40× objective, oil immersion. Bone marrow smear.
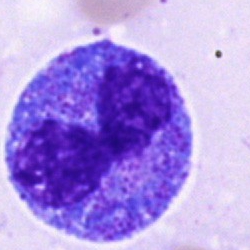Q: What cell is this?
A: A progranulocyte.